Bone marrow aspirate smear. May-Grünwald-Giemsa/Pappenheim stain:
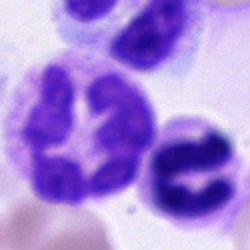Cell type = segmented neutrophil.